Bone marrow smear: 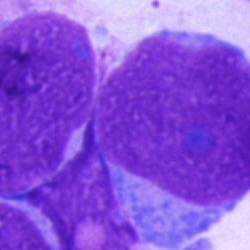Morphological class = artifact.